Bone marrow aspirate smear; single-cell crop: 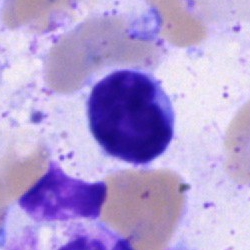Q: What is shown here?
A: This is a lymphocyte.